Field centered on one cell. Peripheral blood smear. 100× oil immersion.
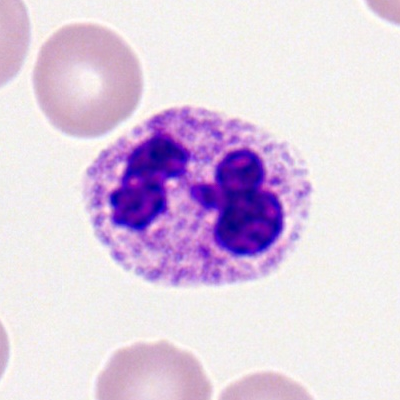
Q: What cell is this?
A: It is a polymorphonuclear neutrophil.